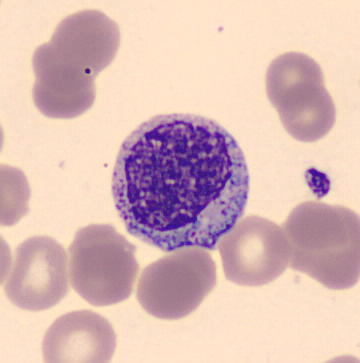Acquisition: Peripheral blood film; cell of interest centered in the field.

Q: What type of cell is this?
A: A myelocyte.